Bone marrow smear. 250×250. Cell of interest centered in the field
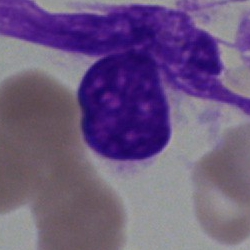
Morphology → artefact.